Single-cell crop. Bone marrow smear — 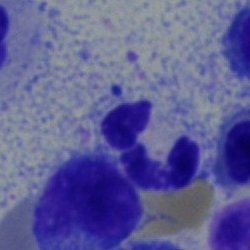

{"cell_type": "neutrophil (segmented)", "lineage": "myeloid"}